Bone marrow smear. 40× oil immersion: 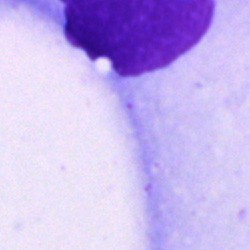 Artifact.